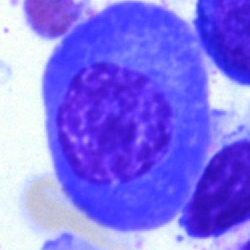Q: What is the morphological classification of this cell?
A: A plasma cell.